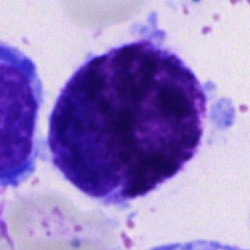 Q: Which cell type is shown here?
A: Cell not matching the other categories.